Bone marrow smear: 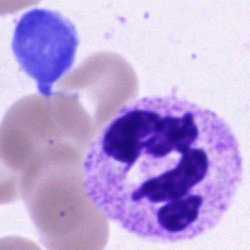 Specimen: bone marrow aspirate smear.
Morphological class: segmented neutrophil.